May-Grünwald-Giemsa stain; image size 250×250; bone marrow aspirate smear:
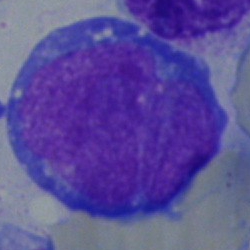

Cell at the center identified as a blast.